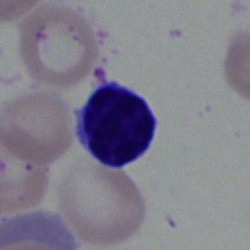
Morphological class: lymphocyte.